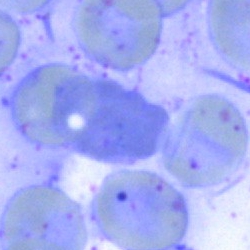 Impression — artefact.